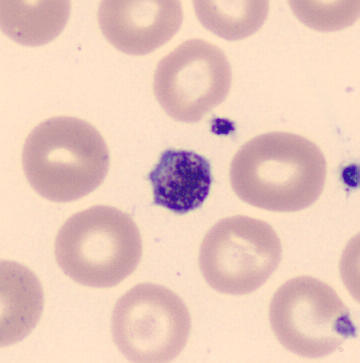 Preparation: Image size 360×363. Automated cell imaging (CellaVision DM96). Peripheral blood smear. Impression — platelet (thrombocyte).